Bone marrow smear. Cell of interest centered in the field.
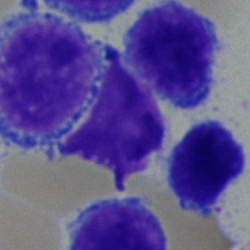
Morphological class: lymphocyte.